Brightfield, 40× oil-immersion objective; bone marrow smear
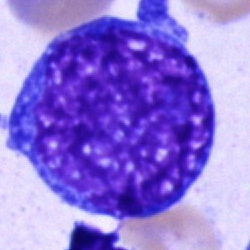 Q: What type of cell is this?
A: A blast.